40× objective, oil immersion; bone marrow smear; May-Grünwald-Giemsa/Pappenheim stain.
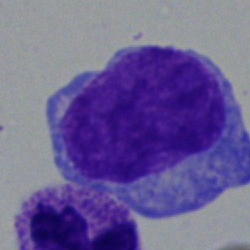 Cell: blast cell.